Bone marrow smear; field centered on one cell
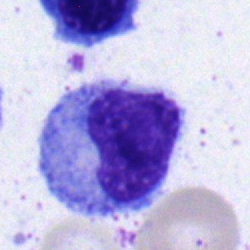
Morphology consistent with a metamyelocyte.